Bone marrow aspirate smear.
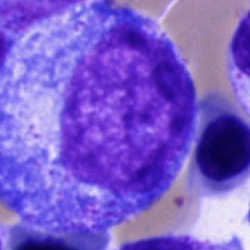 Cell type: progranulocyte.